Bone marrow aspirate smear
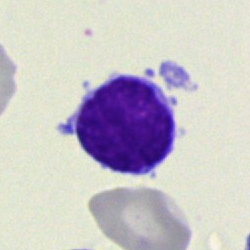 Lymphocyte.